Brightfield, 40× oil-immersion objective; bone marrow aspirate smear: 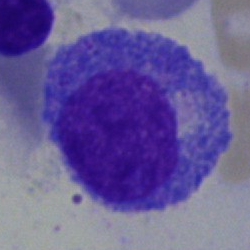

Q: What cell is this?
A: Promyelocyte.